Bone marrow smear · Pappenheim-stained.
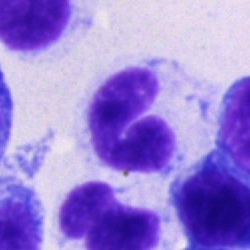Q: What is the morphological classification of this cell?
A: It is a neutrophil (segmented).